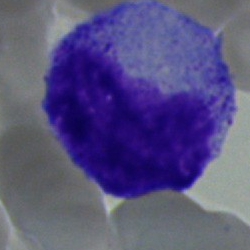

This is a progranulocyte.